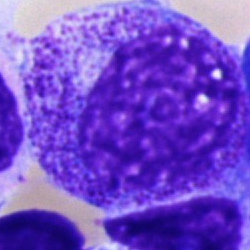 Specimen: bone marrow smear.
Morphological class: progranulocyte.
Lineage: myeloid.